Bone marrow smear:
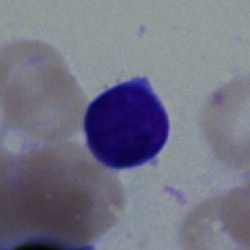
Morphology → lymphocyte.